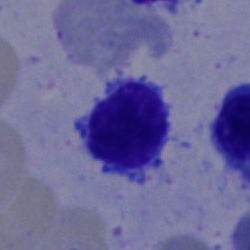Cell type = lymphocyte.